Pappenheim-stained; field centered on one cell; bone marrow aspirate smear.
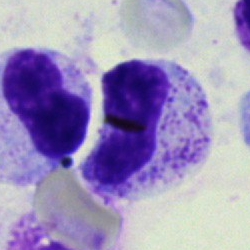
Q: Identify the cell.
A: It is a metamyelocyte.